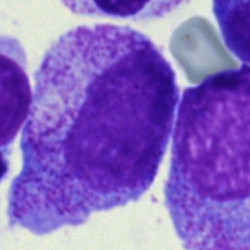

The cell type is myelocyte.